Bone marrow aspirate smear
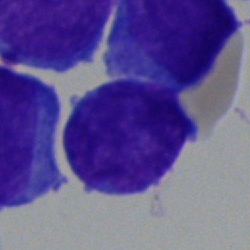Classification = blast cell.